40× oil immersion · field centered on one cell · bone marrow smear — 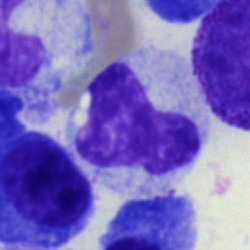

Cell type — monocyte.